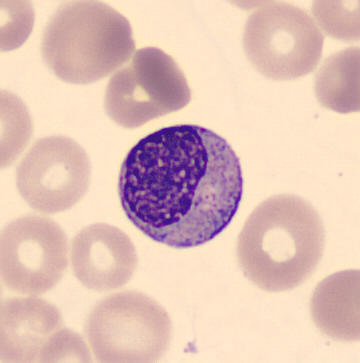

Specimen: peripheral blood film.
Morphological class: myelocyte.
Lineage: myeloid. CellaVision DM96.